Bone marrow smear
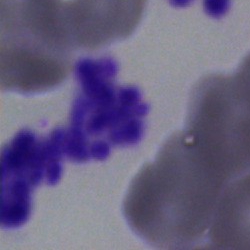
Impression — artifact.